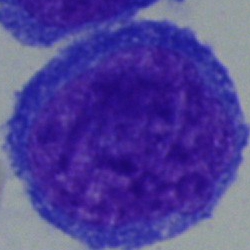The classification is blast.